Bone marrow smear; 250×250
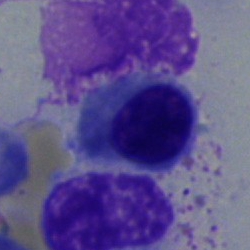Morphological class = nucleated red cell.